Bone marrow smear — 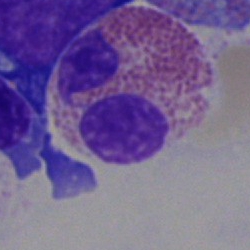 {"cell_type": "eosinophilic granulocyte", "lineage": "myeloid"}